Bone marrow smear; MGG-stained; brightfield microscopy, 40× oil immersion — 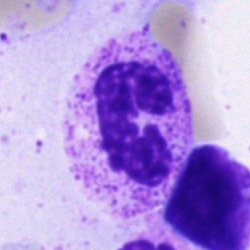

{"cell_type": "neutrophil (segmented)"}